100× objective, oil immersion; peripheral blood film: 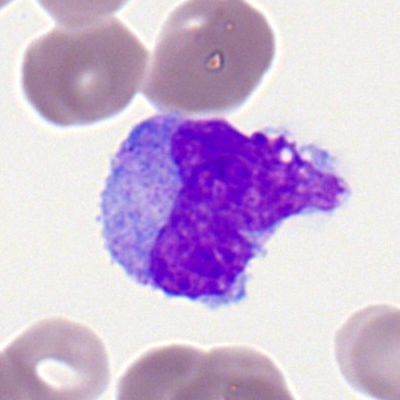

{"cell_type": "monocyte", "lineage": "myeloid"}